Bone marrow aspirate smear. May-Grünwald-Giemsa stain:
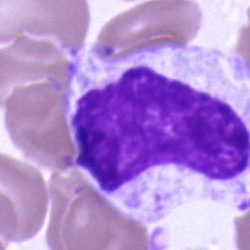

An unidentifiable cell.